Bone marrow smear. Pappenheim-stained
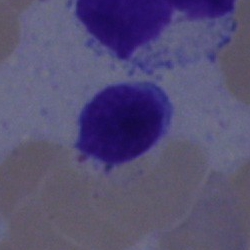 Showing a lymphocyte.